Bone marrow smear
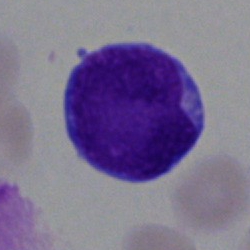 Q: What is shown here?
A: A blast.